250×250 px. Brightfield microscopy, 40× oil immersion. Bone marrow smear
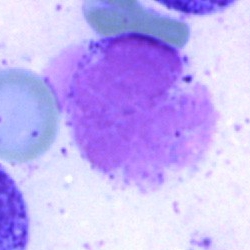 An artefact.